Bone marrow smear · brightfield, 40× oil-immersion objective · cropped around one cell — 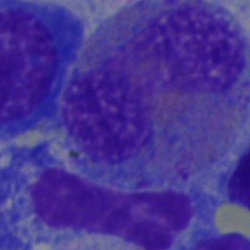
Specimen: bone marrow smear.
Morphological class: eosinophilic granulocyte.
Lineage: myeloid.